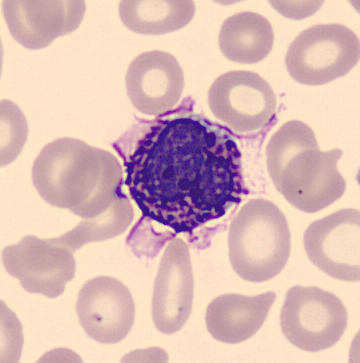Q: What type of cell is this?
A: A basophilic granulocyte.
MGG-stained. Peripheral blood smear. Image size 360×363.